Bone marrow smear · 40× oil immersion · 250×250 px: 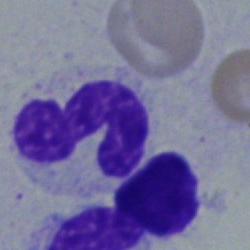
Cell type = band-form neutrophil.